Bone marrow smear · cell of interest centered in the field · MGG-stained:
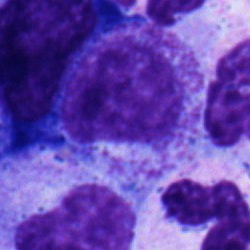 Q: Which cell type is shown here?
A: Myelocyte.